Bone marrow aspirate smear:
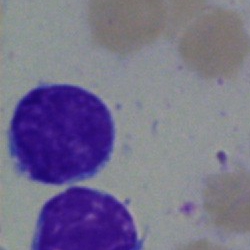
The cell shown is a lymphocyte.